Bone marrow smear.
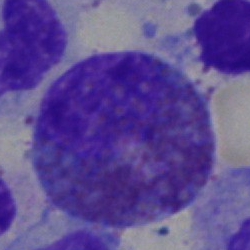The cell shown is an eosinophil.